Bone marrow smear:
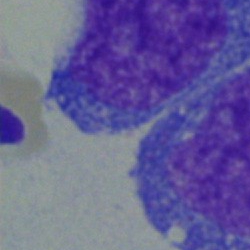
Specimen: bone marrow aspirate smear.
Classification: blast.